May-Grünwald-Giemsa/Pappenheim stain. Bone marrow aspirate smear
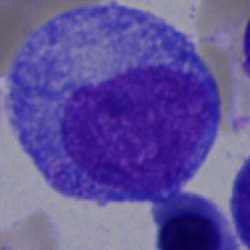The morphological class is progranulocyte.